Bone marrow smear.
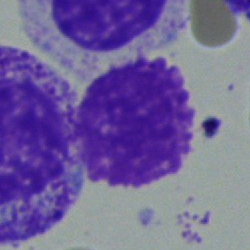

Specimen: bone marrow smear.
Cell type: artefact.